Single-cell crop. Bone marrow aspirate smear: 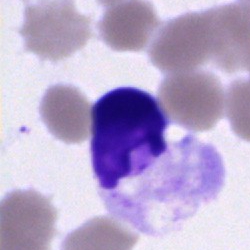Showing an artifact.